Cropped around one cell. Bone marrow smear:
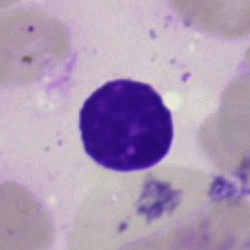Specimen: bone marrow smear.
Cell: artifact.